Bone marrow smear:
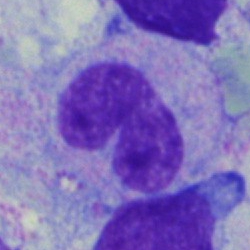

Cell at the center identified as a band-form neutrophil.